Bone marrow smear — 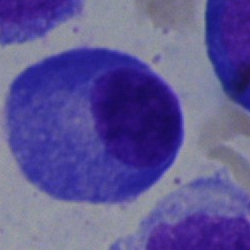

Morphological class: plasmacyte.